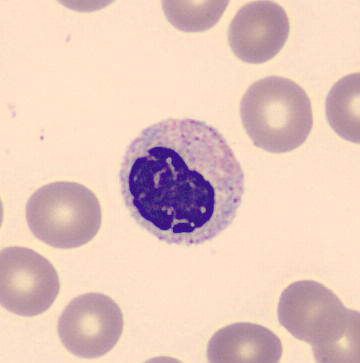 Morphology → band-form neutrophil.
Acquisition: Peripheral blood film.